May-Grünwald-Giemsa stain. Bone marrow aspirate smear:
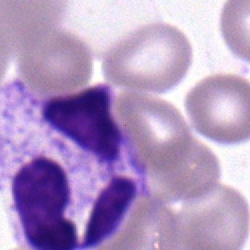 Cell type: segmented neutrophil.